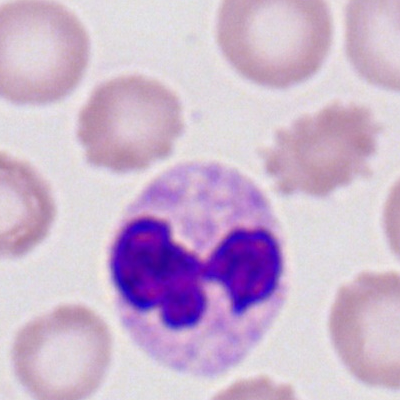 Cell at the center identified as a segmented neutrophil.